Peripheral blood film. Field centered on one cell.
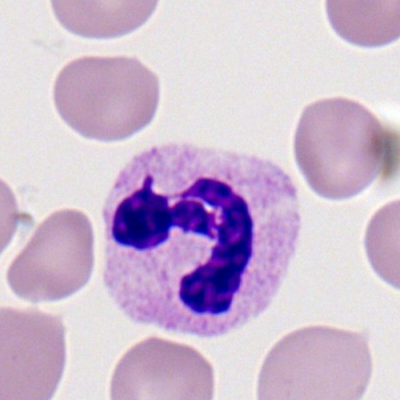

Q: What type of cell is this?
A: A neutrophil (segmented).